Bone marrow smear — 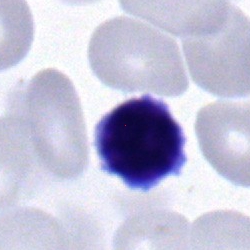 This is a lymphocyte.